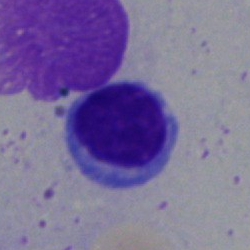Specimen: bone marrow aspirate smear.
Morphological class: lymphocyte.
Lineage: lymphoid.